Bone marrow smear — 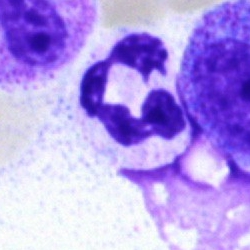

The cell type is segmented neutrophil.